Bone marrow smear: 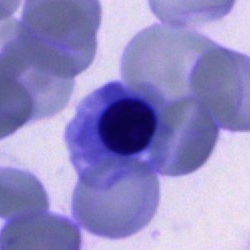

Specimen: bone marrow aspirate smear.
Morphological class: normoblast.
Lineage: erythroid.